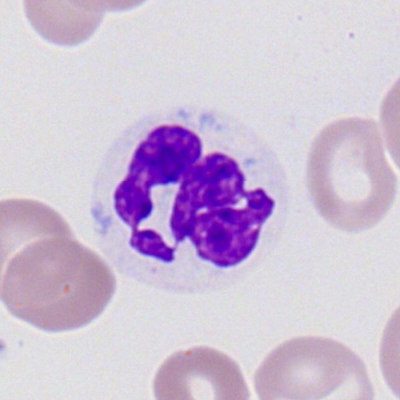
Impression — neutrophil (segmented).